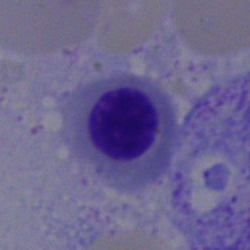The morphological class is erythroblast.